Bone marrow aspirate smear: 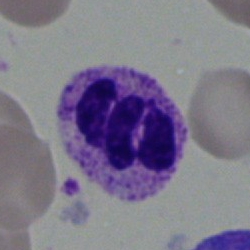

Q: Which cell type is shown here?
A: It is a neutrophil (segmented).